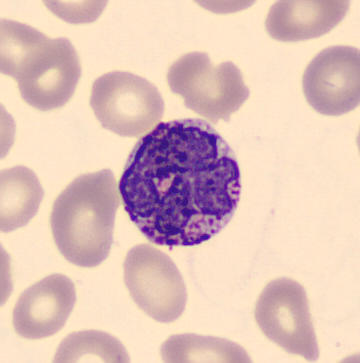
May-Grünwald-Giemsa-stained. Peripheral blood smear.
The cell shown is a basophilic granulocyte.